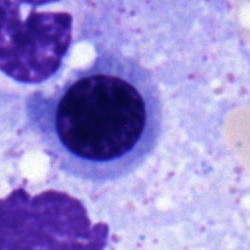
Q: What is shown here?
A: It is a nucleated red cell.